Bone marrow aspirate smear.
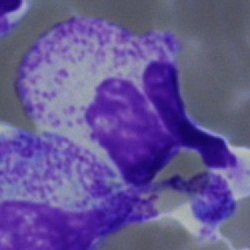Q: What type of cell is this?
A: Neutrophil (segmented).